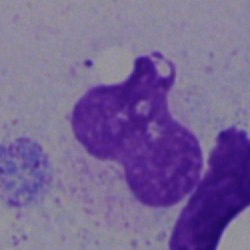Q: What is shown here?
A: Artifact.